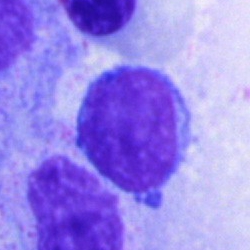Specimen: bone marrow smear.
Cell type: lymphocyte.
Lineage: lymphoid.